Bone marrow smear: 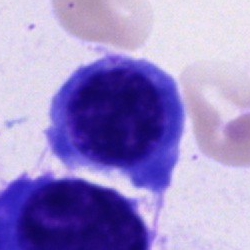

Classification = plasmacyte.